Bone marrow aspirate smear.
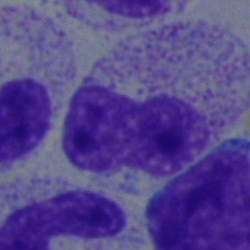
Morphology consistent with a metamyelocyte.